Peripheral blood smear: 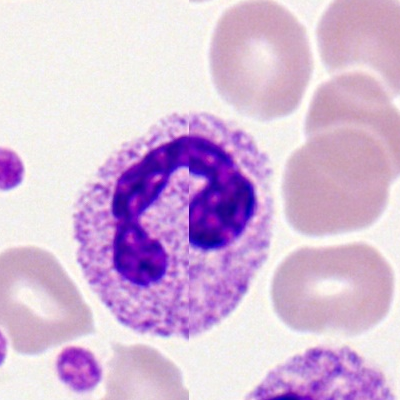

Specimen: peripheral blood smear.
Morphological class: polymorphonuclear neutrophil.
Lineage: myeloid.